Field centered on one cell; 250 by 250 pixels; bone marrow smear: 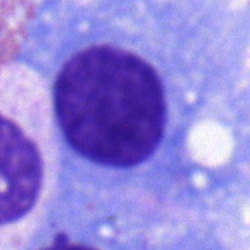
Morphology → plasmacyte.